Bone marrow aspirate smear · cell of interest centered in the field
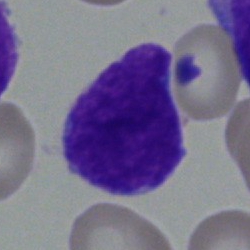
Q: What is the morphological classification of this cell?
A: Blast.